40× objective, oil immersion; bone marrow aspirate smear
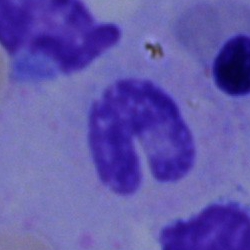
Showing a band neutrophil.